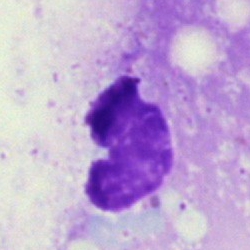Cell at the center identified as an artefact.